Peripheral blood smear:
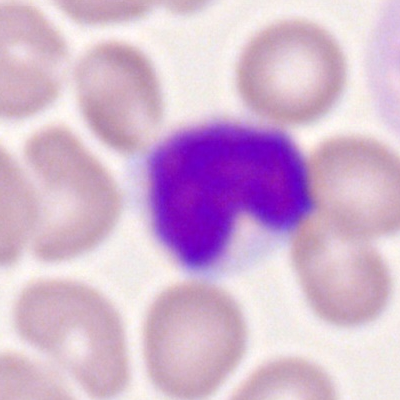

Morphological class: lymphocyte.